Bone marrow smear; cropped around one cell: 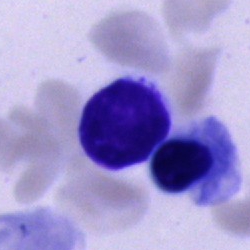 This is an unidentifiable cell.